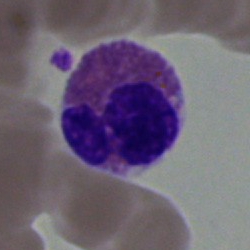
An eosinophilic granulocyte.